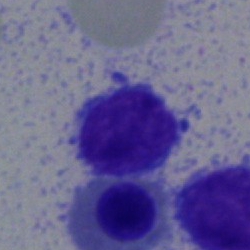
Q: Identify the cell.
A: A lymphocyte.